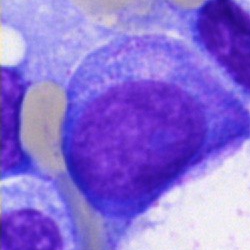
Bone marrow smear showing a progranulocyte.